Bone marrow aspirate smear — 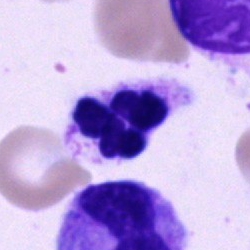

Q: What type of cell is this?
A: It is a neutrophil (segmented).